Bone marrow smear.
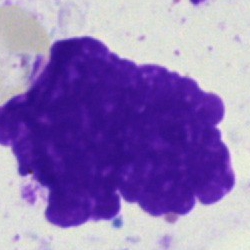Specimen: bone marrow aspirate smear.
Morphological class: artifact.